Bone marrow smear. MGG-stained.
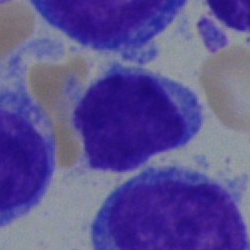
Specimen: bone marrow aspirate smear.
Morphological class: lymphocyte.
Lineage: lymphoid.